Bone marrow smear · single-cell crop — 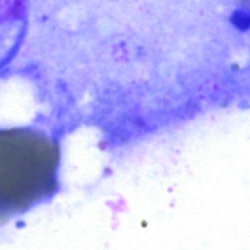 Artifact.